Bone marrow smear; 40× objective, oil immersion.
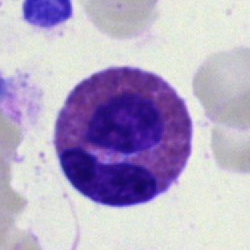Morphological class = eosinophilic granulocyte.